Bone marrow smear; 250×250; 40× oil immersion
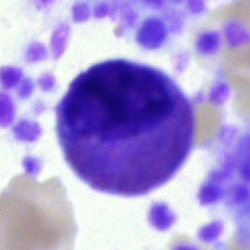

Impression — eosinophil.